Bone marrow aspirate smear.
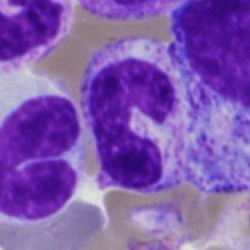

Cell type = stab cell.